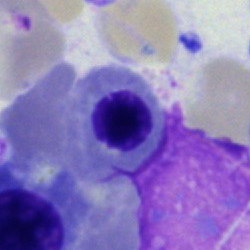

A normoblast on a bone marrow smear.